Peripheral blood film
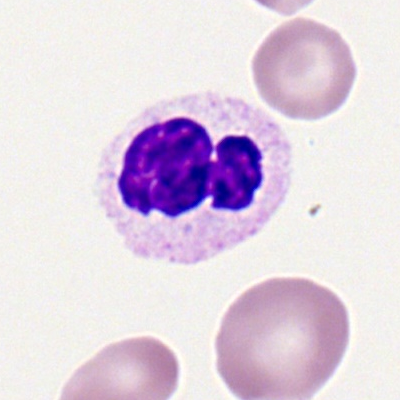 Morphological class — neutrophil (segmented).